Bone marrow smear
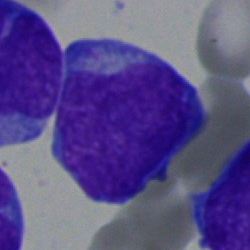Showing a blast cell.